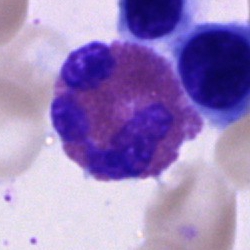
An eosinophilic granulocyte.